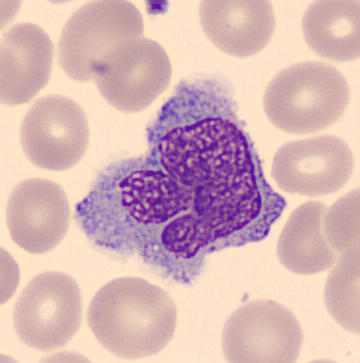Peripheral blood smear; image size 360×363.

Identified as a monocyte.